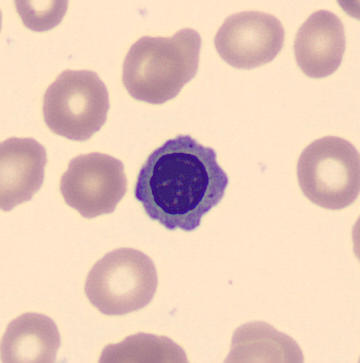
The classification is normoblast.

Peripheral blood film.